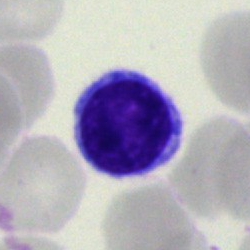
Single-cell crop from a bone marrow smear: lymphocyte.